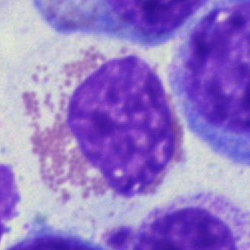 Morphology consistent with an eosinophilic granulocyte.